Bone marrow smear; 250×250 px:
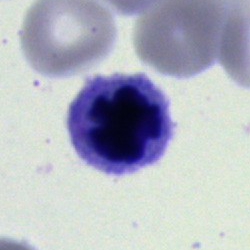 Showing a nucleated red blood cell.